MGG-stained; bone marrow smear.
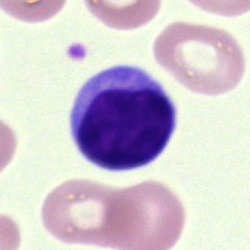{"cell_type": "lymphocyte", "lineage": "lymphoid"}